Bone marrow aspirate smear: 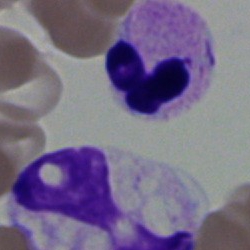Cell = polymorphonuclear neutrophil.